Brightfield, 40× oil-immersion objective; single-cell crop; bone marrow aspirate smear
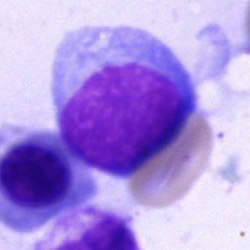 Specimen: bone marrow smear.
Classification: blast.